250×250 px. Bone marrow smear:
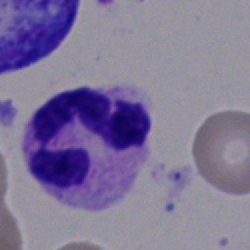 Cell at the center identified as a neutrophil (segmented).